Image size 250×250; bone marrow smear.
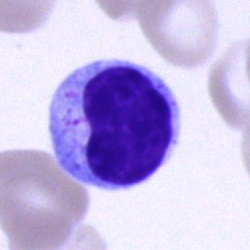 Cell at the center identified as a lymphocyte.